40× objective, oil immersion; cell of interest centered in the field; bone marrow aspirate smear.
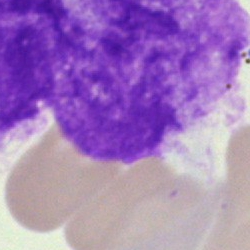 Cell type = artifact.